Bone marrow smear
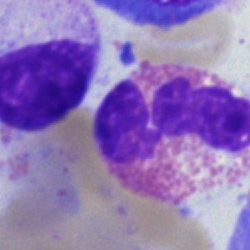 Morphology consistent with an eosinophil.